Bone marrow aspirate smear
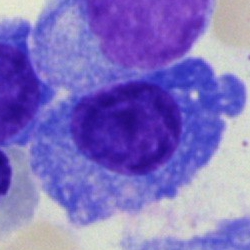This is a plasmacyte.